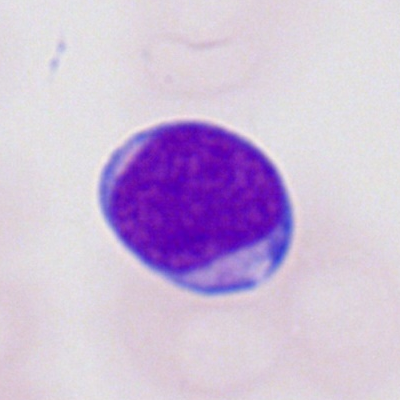 Showing a myeloblast.